Single-cell crop · bone marrow aspirate smear.
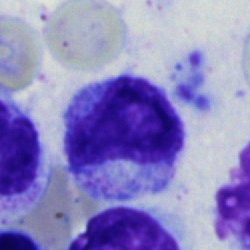This is a monocyte.